Bone marrow smear.
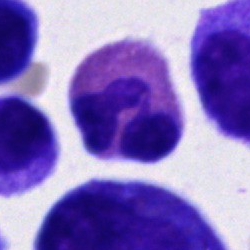

Impression → eosinophil.